Bone marrow smear; Pappenheim-stained:
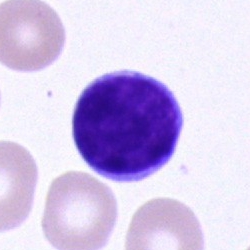

Morphology → lymphocyte.